Bone marrow smear; field centered on one cell:
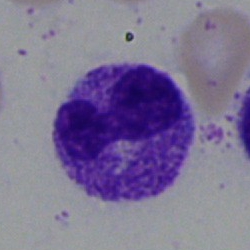

Q: What type of cell is this?
A: Polymorphonuclear neutrophil.